Bone marrow smear:
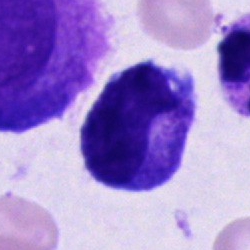Q: Identify the cell.
A: Unidentifiable cell.